Pappenheim-stained · field centered on one cell · bone marrow aspirate smear:
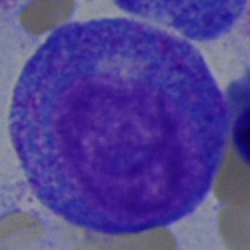

Q: Identify the cell.
A: This is a promyelocyte.